Bone marrow aspirate smear: 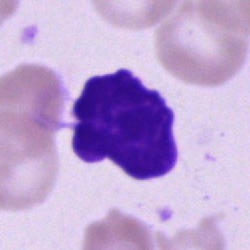 Specimen: bone marrow aspirate smear.
Cell: artifact.